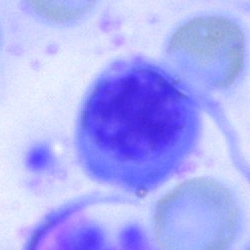 Cell = nucleated red cell.